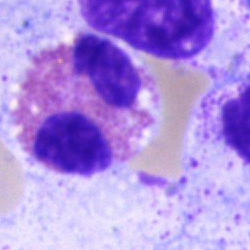

Impression — eosinophilic granulocyte.